Bone marrow smear · image size 250×250 — 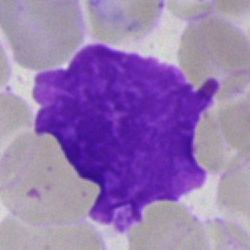
Q: What is shown here?
A: This is an artefact.